Brightfield, 40× oil-immersion objective; bone marrow aspirate smear: 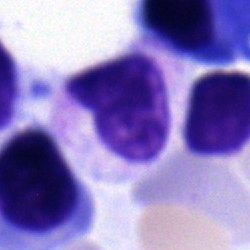The cell type is polymorphonuclear neutrophil.